Bone marrow aspirate smear: 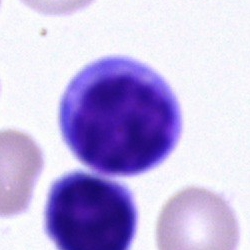
Cell: lymphocyte.